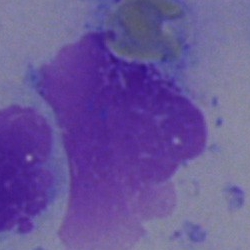
Morphology — artefact.